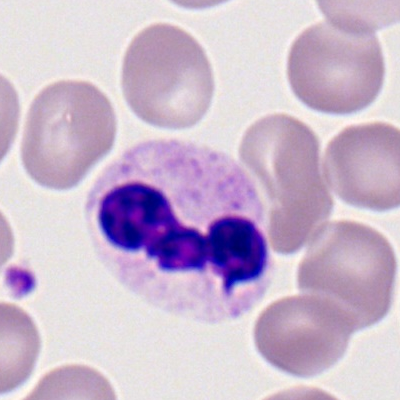
Cell: neutrophil (segmented).